Bone marrow aspirate smear — 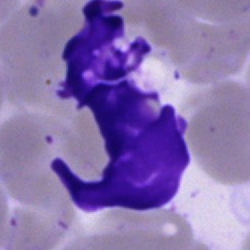
Q: What is shown here?
A: Artefact.